Bone marrow aspirate smear: 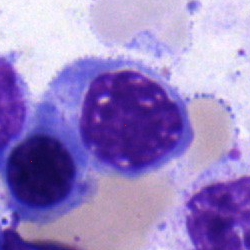
Morphology consistent with a nucleated red cell.